Bone marrow aspirate smear:
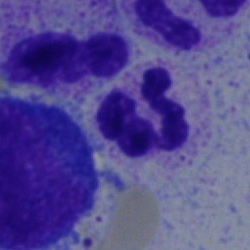
Cell at the center identified as a segmented neutrophil.